Single-cell crop · brightfield, 40× oil-immersion objective · bone marrow smear.
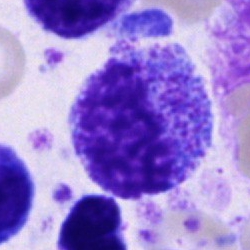

Cell: promyelocyte.